Peripheral blood smear.
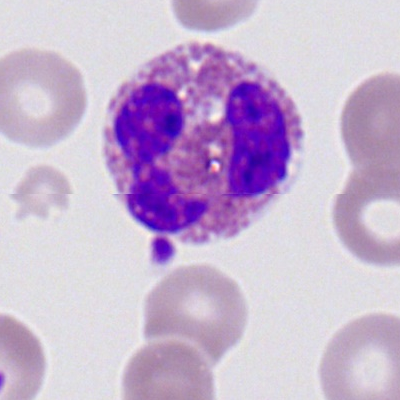 {"cell_type": "eosinophilic granulocyte", "lineage": "myeloid"}